Field centered on one cell. 250 by 250 pixels. Bone marrow aspirate smear:
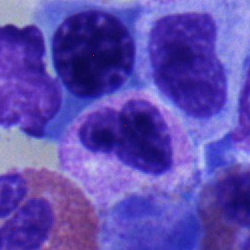
Morphology — band-form neutrophil.